Pappenheim-stained. Bone marrow aspirate smear.
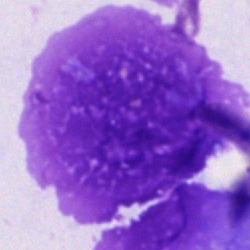
Cell at the center identified as an artefact.